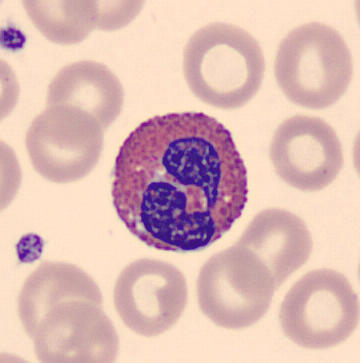

Eosinophilic granulocyte.
Acquisition: Peripheral blood film.